Bone marrow aspirate smear
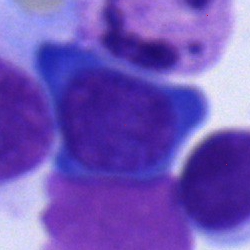

A nucleated red cell.